250×250 · bone marrow smear · 40× objective, oil immersion.
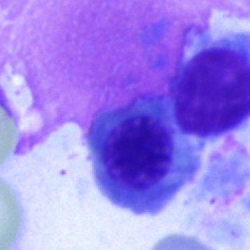The classification is nucleated red cell.